May-Grünwald-Giemsa stain; bone marrow smear.
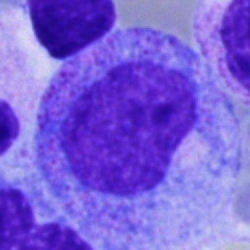
Cell type = promyelocyte.